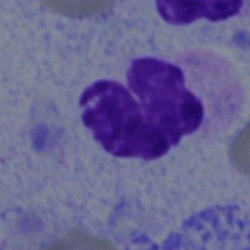Specimen: bone marrow smear.
Classification: segmented neutrophil.